250×250 px. Cropped around one cell. Bone marrow smear: 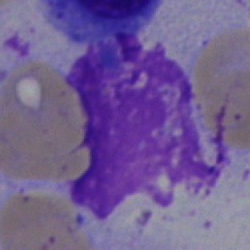Cell type = artefact.